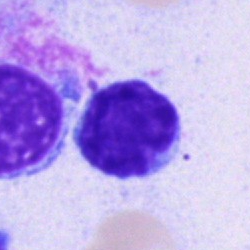Classification: lymphocyte.